100× objective, oil immersion. Peripheral blood film. Image size 400×400:
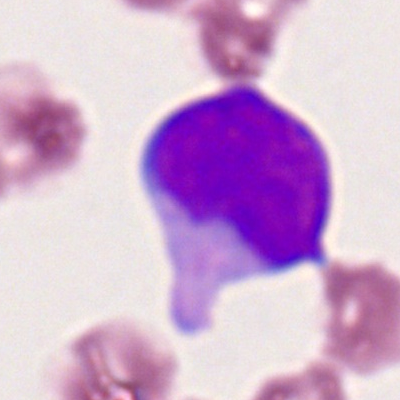 Morphology — myeloid blast.